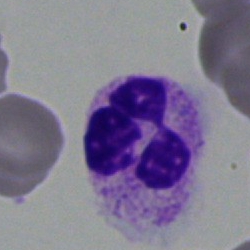Showing a segmented neutrophil.